100× oil immersion; peripheral blood film: 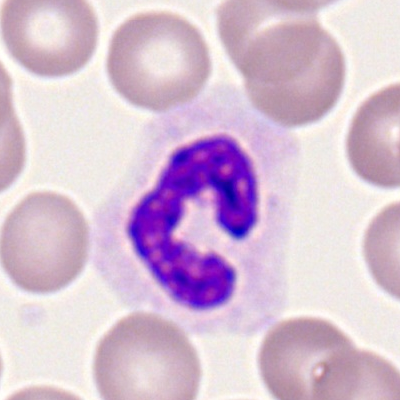
Specimen: peripheral blood smear.
Morphological class: stab cell.
Lineage: myeloid.